May-Grünwald-Giemsa stain. Bone marrow smear:
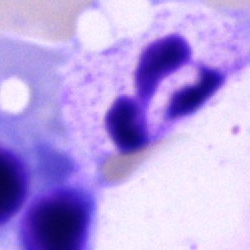 Classification: neutrophil (segmented).